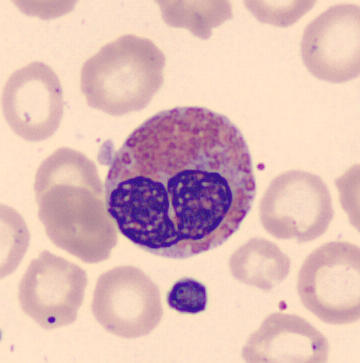

May Grünwald-Giemsa stain. CellaVision DM96 digital cell image. Peripheral blood film. Impression — eosinophilic granulocyte.